250×250; cropped around one cell; bone marrow aspirate smear: 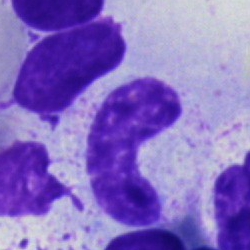 Morphology consistent with a stab cell.